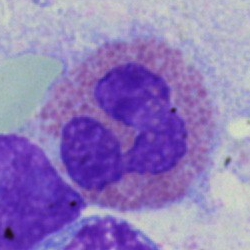

Bone marrow aspirate smear, cell at the center — eosinophilic granulocyte.